Bone marrow aspirate smear · 250×250.
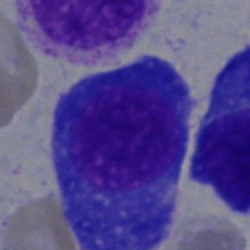

Impression → plasmacyte.